MGG-stained; cropped around one cell; bone marrow aspirate smear.
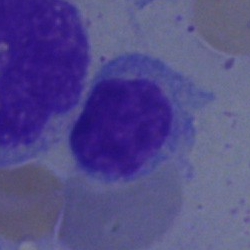A lymphocyte.